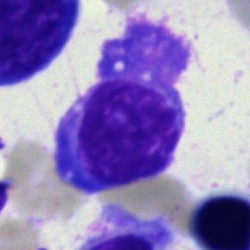Q: What cell is this?
A: This is a plasma cell.